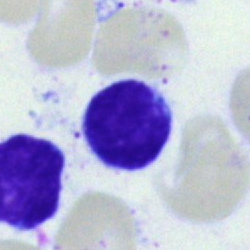
Q: Identify the cell.
A: Lymphocyte.